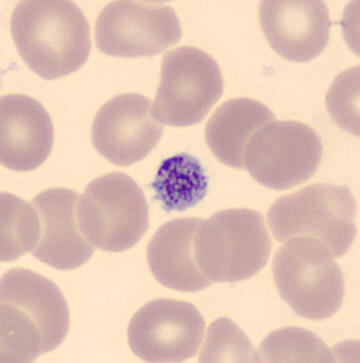
The classification is platelet.
Acquisition: Peripheral blood smear.